Single-cell crop; 40× oil immersion; bone marrow smear
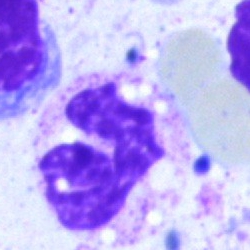
Q: Which cell type is shown here?
A: Neutrophil (segmented).